Bone marrow smear
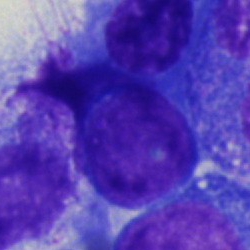
Morphology consistent with a pronormoblast.